Bone marrow aspirate smear; May-Grünwald-Giemsa stain
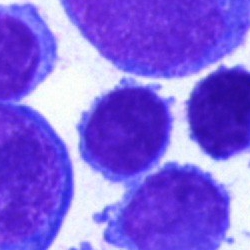
The cell shown is a lymphocyte.